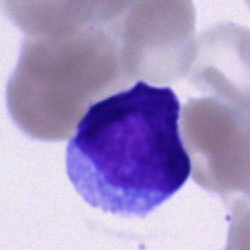
The cell type is blast.